May-Grünwald-Giemsa/Pappenheim stain · bone marrow aspirate smear · brightfield microscopy, 40× oil immersion
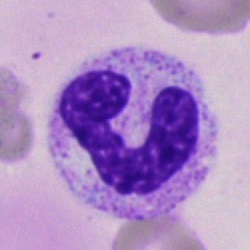

Polymorphonuclear neutrophil.